Bone marrow aspirate smear · brightfield microscopy, 40× oil immersion
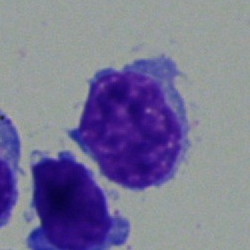Morphology consistent with a lymphocyte.